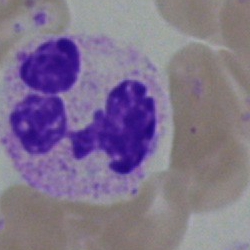
Q: What is the morphological classification of this cell?
A: A basophil.